Bone marrow smear — 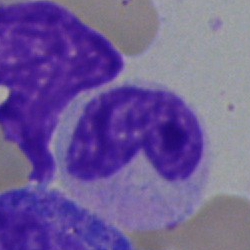
Showing a band neutrophil.